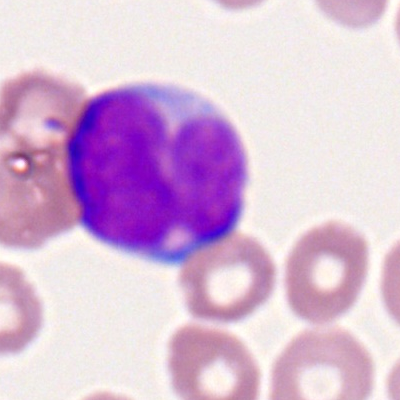

Morphology → myeloblast.